Bone marrow aspirate smear: 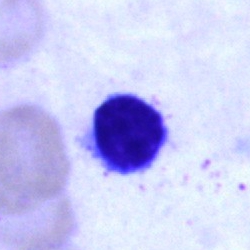Showing a lymphocyte.